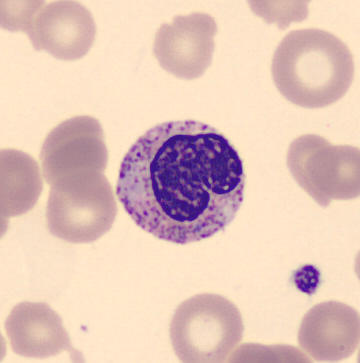 Image: Peripheral blood film. Morphology consistent with a metamyelocyte.